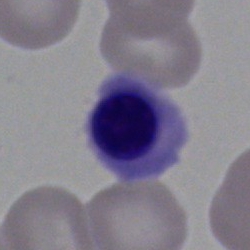
Q: What is shown here?
A: It is a normoblast.